Peripheral blood film · single-cell crop.
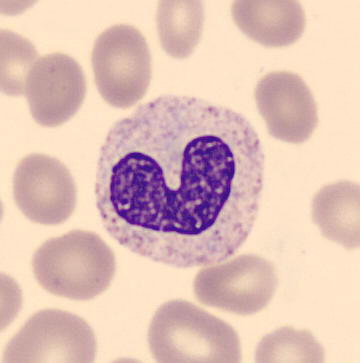
Cell = stab cell.